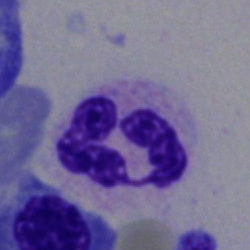
{"cell_type": "neutrophil (segmented)", "lineage": "myeloid"}